Bone marrow smear.
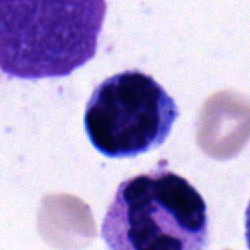

The cell type is lymphocyte.